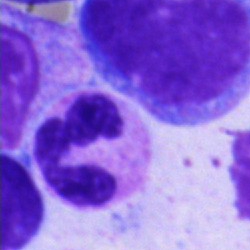
Cell at the center identified as a segmented neutrophil.